Bone marrow smear; MGG-stained — 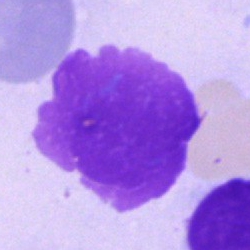

Morphological class: artefact.